Bone marrow smear
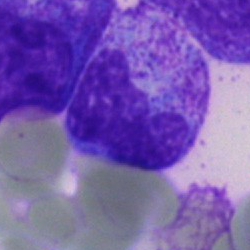

This is a stab cell.